Bone marrow aspirate smear · field centered on one cell · May-Grünwald-Giemsa stain
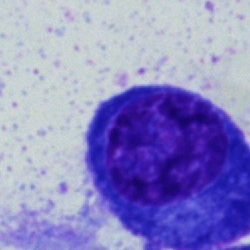
Specimen: bone marrow smear.
Morphological class: plasma cell.
Lineage: lymphoid.